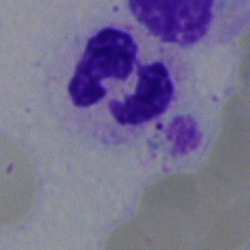Q: Which cell type is shown here?
A: This is a polymorphonuclear neutrophil.